Bone marrow smear:
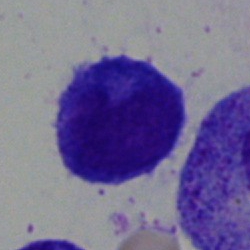
Cell type — lymphocyte.